Brightfield microscopy, 40× oil immersion; bone marrow smear:
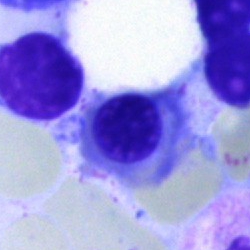Specimen: bone marrow aspirate smear.
Cell: normoblast.
Lineage: erythroid.